Bone marrow aspirate smear
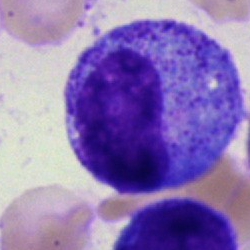Specimen: bone marrow smear.
Classification: promyelocyte.